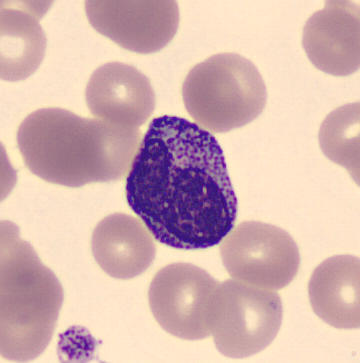
Peripheral blood smear.

Q: What is this?
A: Metamyelocyte.